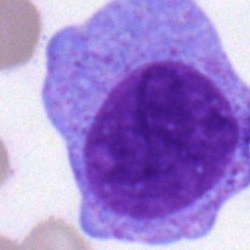Cell type — blast.